Bone marrow smear · single-cell crop · brightfield microscopy, 40× oil immersion.
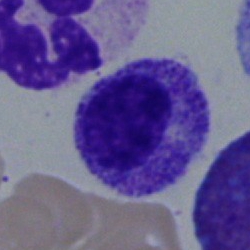
Specimen: bone marrow aspirate smear.
Classification: myelocyte.